Bone marrow aspirate smear.
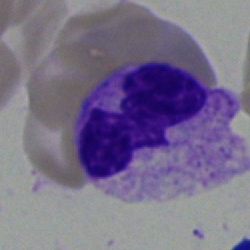 The cell type is polymorphonuclear neutrophil.